May-Grünwald-Giemsa/Pappenheim stain. Bone marrow aspirate smear: 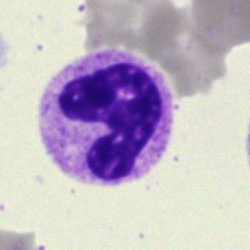
Specimen: bone marrow aspirate smear.
Morphological class: segmented neutrophil.